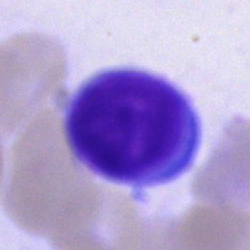Q: What is shown here?
A: Lymphocyte.